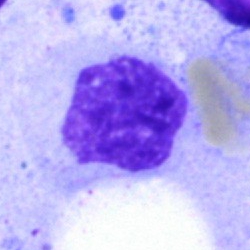 Impression → artifact.